Bone marrow smear. Image size 250×250.
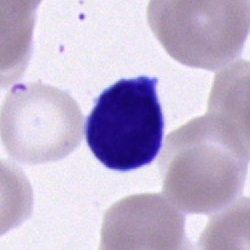 Q: What is shown here?
A: It is a lymphocyte.